Bone marrow aspirate smear — 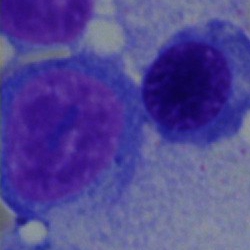 Cell type = nucleated red cell.